Bone marrow smear · brightfield microscopy, 40× oil immersion · cropped around one cell — 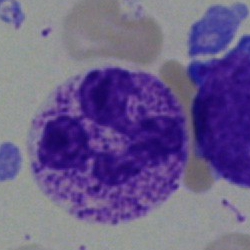

Q: What is the morphological classification of this cell?
A: Neutrophil (segmented).